Cell of interest centered in the field · Pappenheim-stained · bone marrow smear — 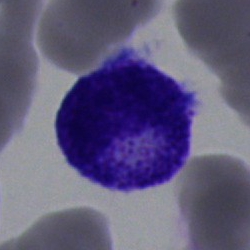
Classification: progranulocyte.